Bone marrow aspirate smear
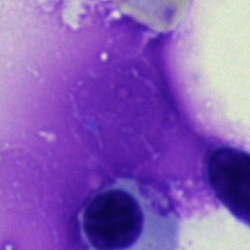Morphology consistent with an artefact.